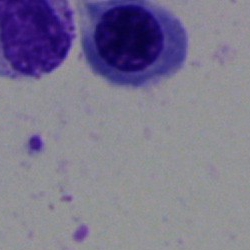{"cell_type": "normoblast", "lineage": "erythroid"}